Bone marrow smear.
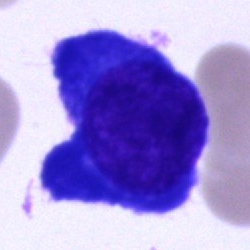
This is a plasmacyte.